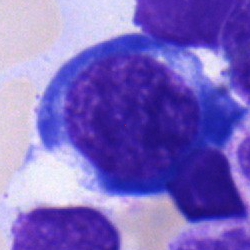 Impression — erythroblast.